Bone marrow smear
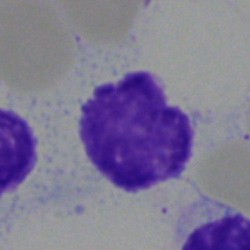 Q: What is shown here?
A: An artifact.